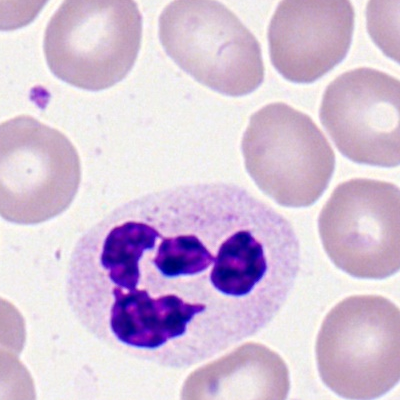 Q: What is shown here?
A: Polymorphonuclear neutrophil.